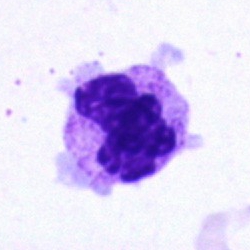Q: Identify the cell.
A: This is a polymorphonuclear neutrophil.